Bone marrow aspirate smear.
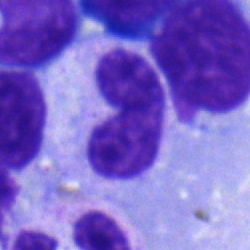Showing a neutrophil (band).